Image size 250×250 · bone marrow aspirate smear:
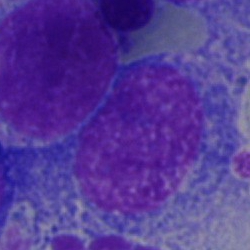Blast.